Bone marrow smear — 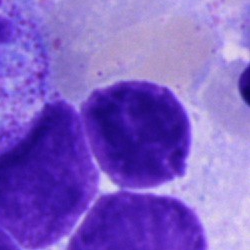
Artefact.